Single-cell crop; peripheral blood film — 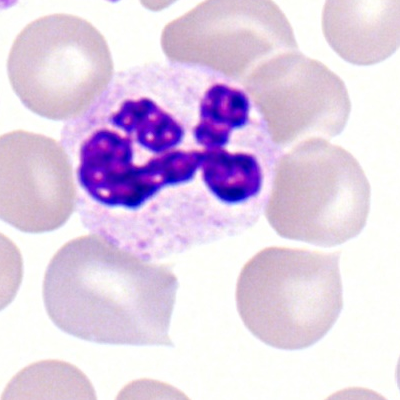Q: What is shown here?
A: This is a polymorphonuclear neutrophil.